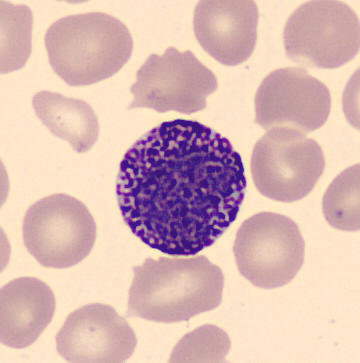

Acquisition: Peripheral blood smear; CellaVision DM96 digital cell image.
The cell shown is a basophil.